Bone marrow aspirate smear. 250×250: 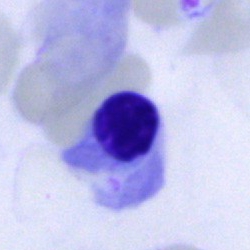The morphological class is erythroblast.